Cropped around one cell. Bone marrow smear — 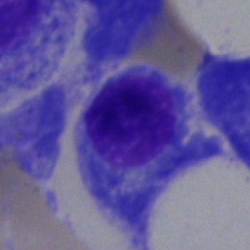 The cell shown is a plasmacyte.